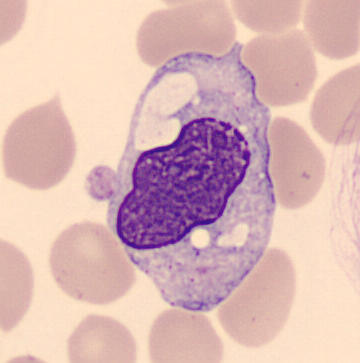
Impression — monocyte. Image: Peripheral blood smear.